Romanowsky-type stain · peripheral blood smear · 100× objective, oil immersion: 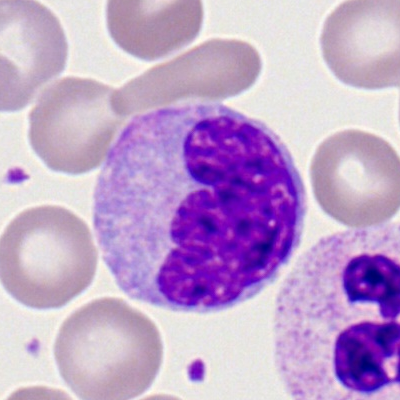

Monocyte.